Bone marrow smear.
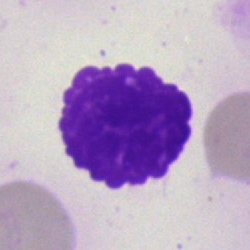 The cell type is artifact.